Bone marrow smear: 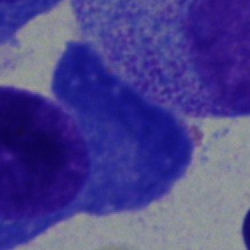

Specimen: bone marrow smear.
Cell type: plasma cell.
Lineage: lymphoid.